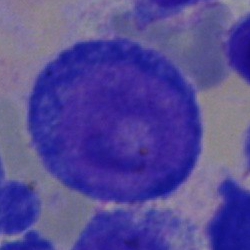 Morphological class — pronormoblast.